Cell of interest centered in the field; bone marrow aspirate smear.
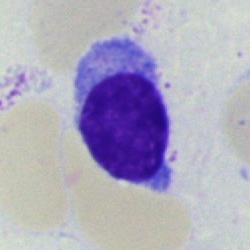 Morphological class: lymphocyte.